Bone marrow smear
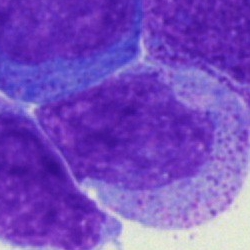

Cell — promyelocyte.